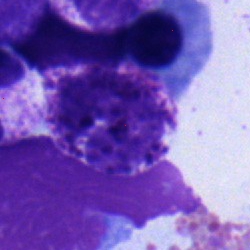
A basophilic granulocyte.